Cell of interest centered in the field. Pappenheim-stained. Bone marrow smear — 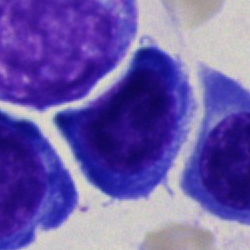

Specimen: bone marrow smear.
Morphological class: nucleated red blood cell.
Lineage: erythroid.